Bone marrow aspirate smear · single-cell crop.
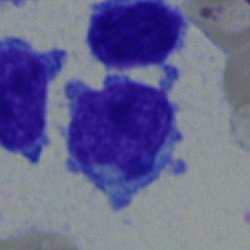Cell: lymphocyte.